Bone marrow smear:
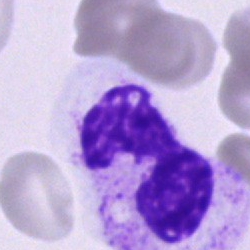Cell: neutrophil (segmented).